Bone marrow aspirate smear: 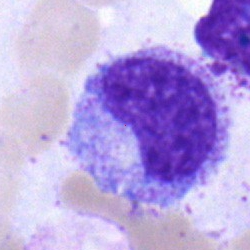 Showing a metamyelocyte.